Bone marrow smear
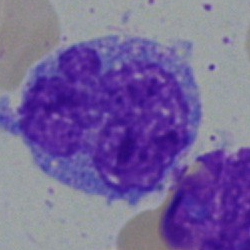 Specimen: bone marrow smear.
Morphological class: monocyte.